Bone marrow aspirate smear · 40× objective, oil immersion:
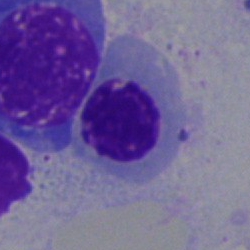

Classification: erythroblast.